Peripheral blood smear — 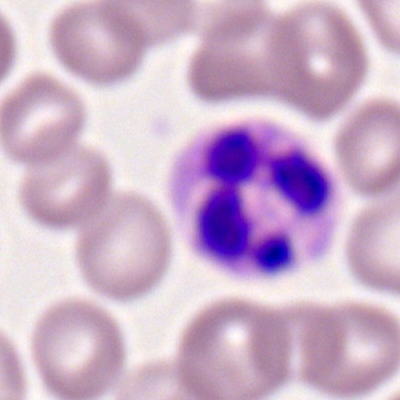 Cell type = segmented neutrophil.